Bone marrow aspirate smear
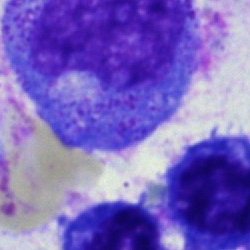Morphological class: progranulocyte.